Bone marrow smear; image size 250×250; Pappenheim-stained
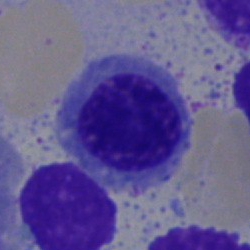

A nucleated red cell.